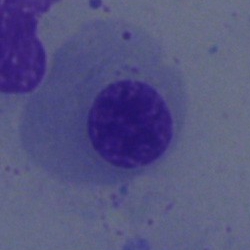Morphological class = nucleated red blood cell.